Bone marrow smear; 40× oil immersion; field centered on one cell — 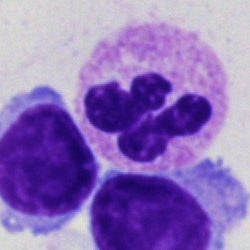
Specimen: bone marrow aspirate smear.
Cell: segmented neutrophil.
Lineage: myeloid.